Bone marrow smear; brightfield, 40× oil-immersion objective
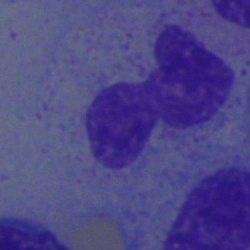 Band-form neutrophil.